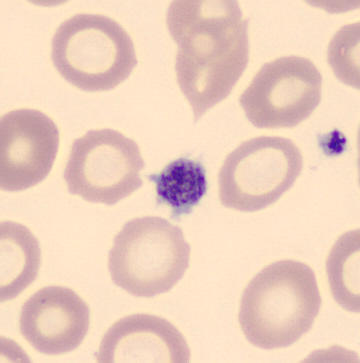Acquisition: Peripheral blood smear.

Showing a thrombocyte.